Bone marrow aspirate smear.
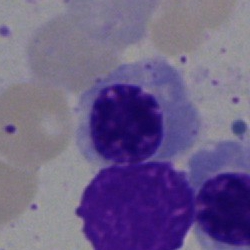
Morphological class — nucleated red blood cell.